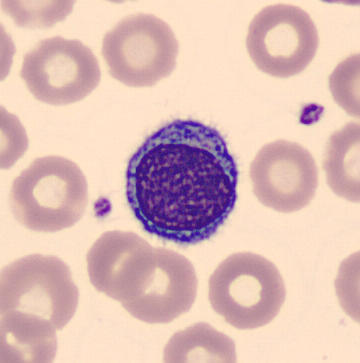
Classification = lymphocyte.